40× oil immersion; bone marrow smear:
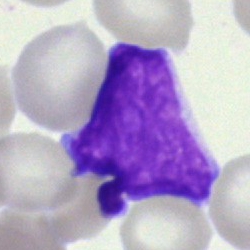 {"cell_type": "blast cell"}